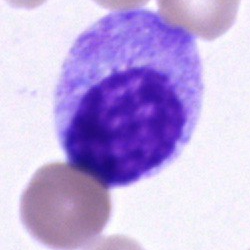
Cell at the center identified as a myelocyte.